Bone marrow aspirate smear:
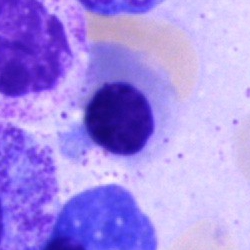 {"cell_type": "normoblast"}